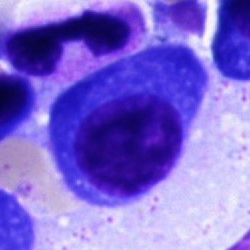 Classification: plasmacyte.